Bone marrow aspirate smear: 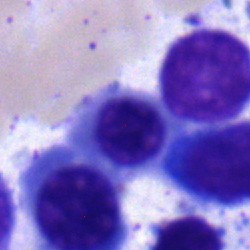 Morphology → normoblast.